Bone marrow smear — 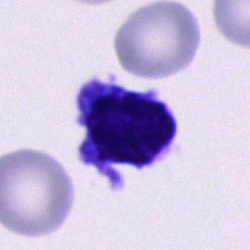 The cell type is unidentifiable cell.